Bone marrow smear · single-cell crop — 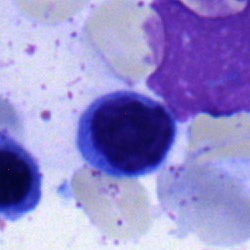
Cell: lymphocyte.